Bone marrow aspirate smear · 250×250 px.
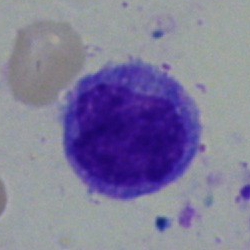Morphological class = monocyte.